Bone marrow aspirate smear.
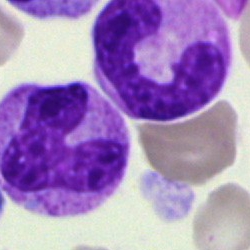 Morphological class: band neutrophil.